Bone marrow aspirate smear; cell of interest centered in the field.
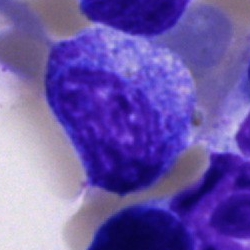Classification — promyelocyte.